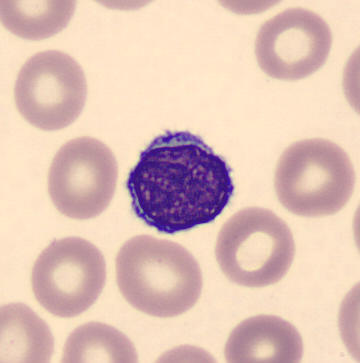 {"cell_type": "lymphocyte", "lineage": "lymphoid"}
Preparation: Field centered on one cell; peripheral blood film.